Bone marrow smear; cropped around one cell: 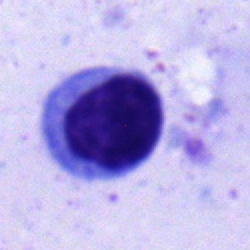
Specimen: bone marrow smear.
Classification: lymphocyte.